Bone marrow smear; May-Grünwald-Giemsa stain; 250×250 px:
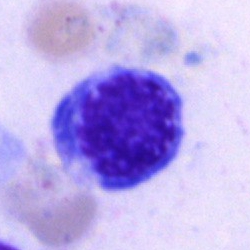

Morphology — nucleated red cell.